Brightfield, 40× oil-immersion objective. Bone marrow smear. Field centered on one cell.
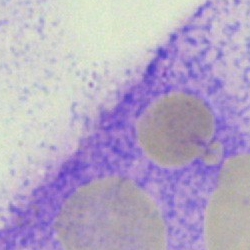
Specimen: bone marrow smear.
Morphological class: artifact.